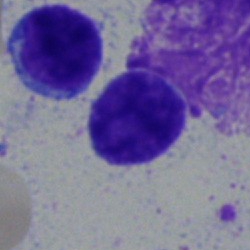Bone marrow smear showing a lymphocyte.